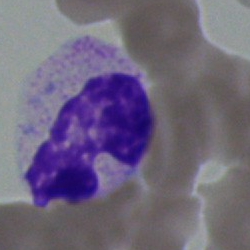
Single-cell crop from a bone marrow smear: band-form neutrophil.